Brightfield, 40× oil-immersion objective. Bone marrow aspirate smear
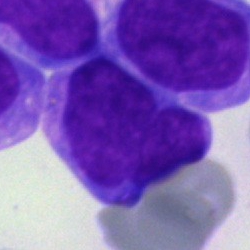The cell type is blast cell.